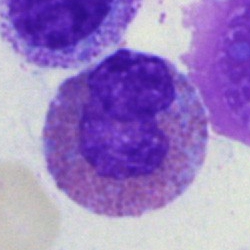
The cell shown is an eosinophil.